Bone marrow smear: 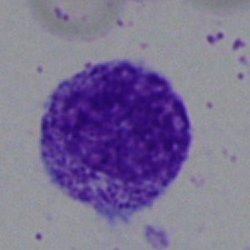
Morphological class = myelocyte.